Bone marrow smear: 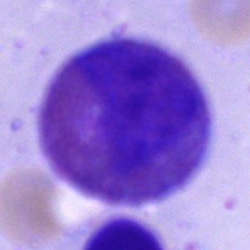 Morphology consistent with an eosinophil.